Peripheral blood film
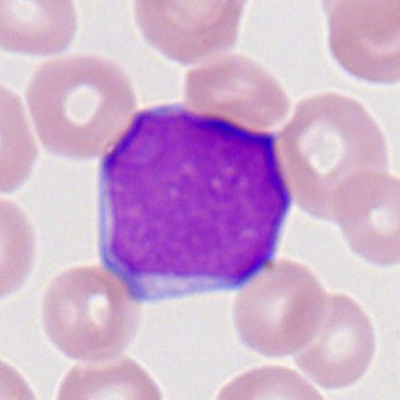
A myeloid blast.